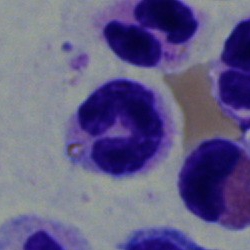
The cell is band neutrophil.